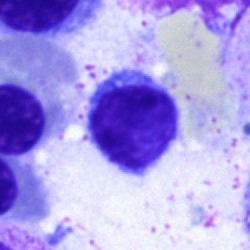Morphological class: lymphocyte.